Bone marrow aspirate smear:
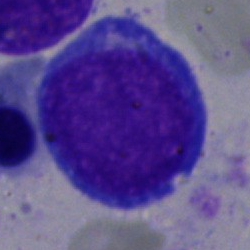

Cell at the center identified as a pronormoblast.